Bone marrow smear · single-cell crop · Pappenheim-stained
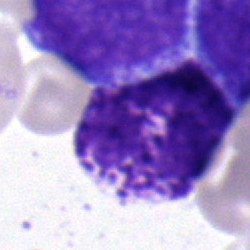 Q: Which cell type is shown here?
A: This is a basophil.